Bone marrow aspirate smear; Pappenheim-stained:
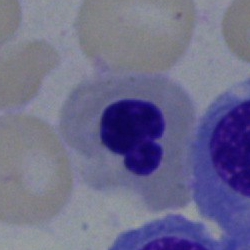

Showing a nucleated red blood cell.